Bone marrow smear · 40× oil immersion:
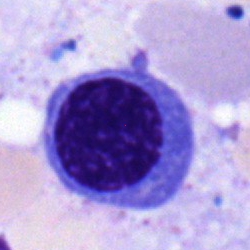 Cell — nucleated red blood cell.